Bone marrow aspirate smear · image size 250×250 · field centered on one cell.
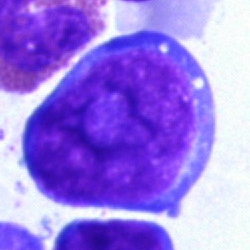Morphological class — proerythroblast.